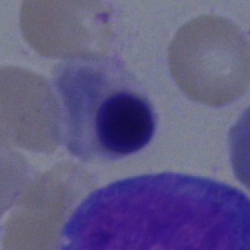

Morphological class — erythroblast.